Peripheral blood smear: 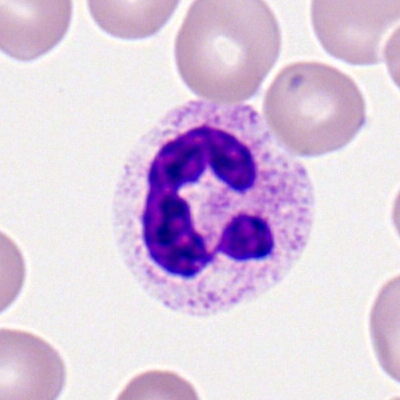
Showing a neutrophil (segmented).